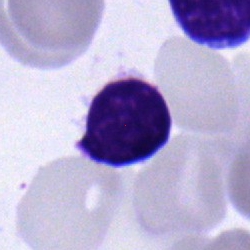

A lymphocyte.